Bone marrow aspirate smear
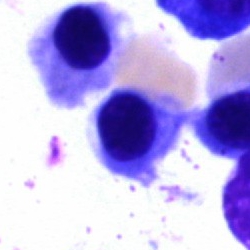 Nucleated red blood cell.